MGG-stained · bone marrow smear · 40× objective, oil immersion
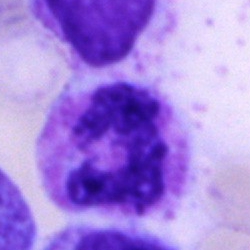

Cell at the center identified as a neutrophil (segmented).